Bone marrow smear:
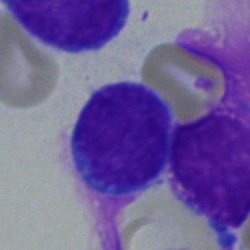
Cell type — lymphocyte.